Bone marrow smear. MGG-stained
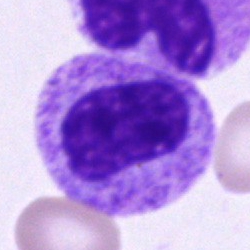
{"cell_type": "myelocyte"}